Brightfield microscopy, 40× oil immersion. Bone marrow aspirate smear:
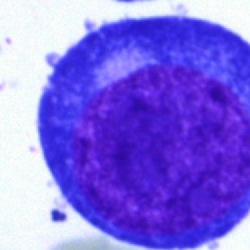

Proerythroblast.